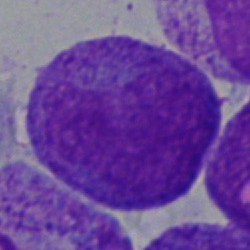

A blast on a bone marrow smear.